250×250 · bone marrow smear · cropped around one cell.
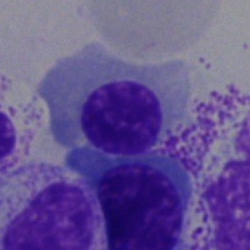

Nucleated red blood cell.